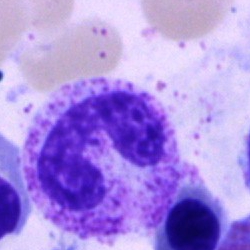Q: What is the morphological classification of this cell?
A: It is a neutrophil (band).